Peripheral blood film — 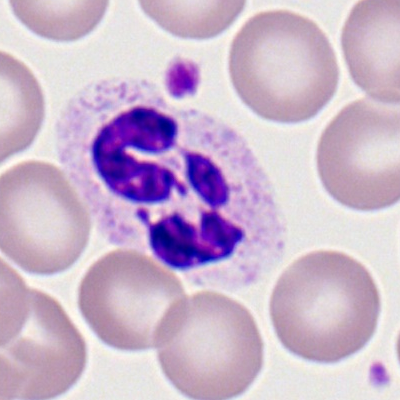Morphology — polymorphonuclear neutrophil.